Bone marrow aspirate smear.
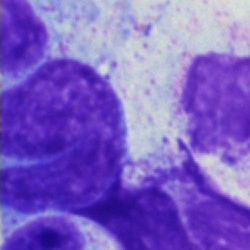The cell shown is an artifact.